Brightfield, 100× oil-immersion objective; peripheral blood smear
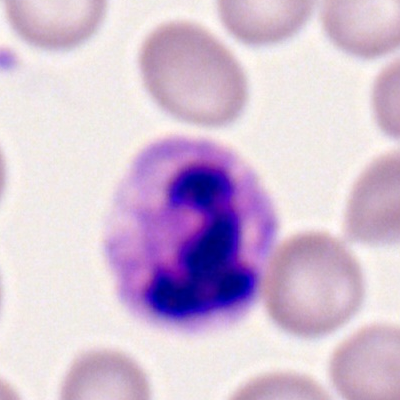The morphological class is polymorphonuclear neutrophil.